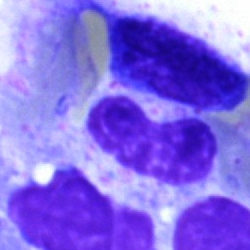Morphology → band-form neutrophil.